Peripheral blood film. 400 by 400 pixels: 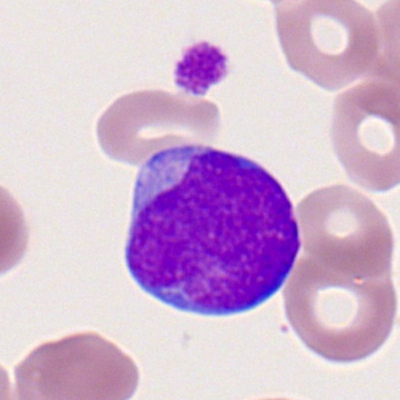 Cell type = myeloblast.